May-Grünwald-Giemsa/Pappenheim stain; cell of interest centered in the field; bone marrow smear — 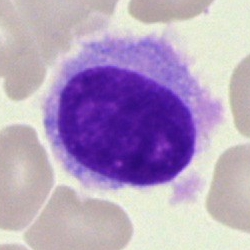 {"cell_type": "hairy cell", "lineage": "lymphoid"}